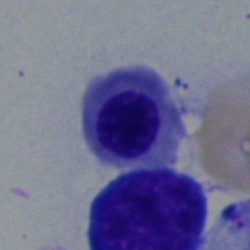
Showing a nucleated red cell.